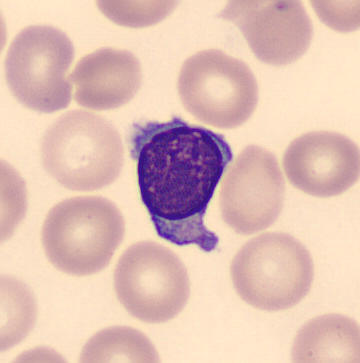

360×363 px. Specimen: peripheral blood film.
Classification: lymphocyte.